40× objective, oil immersion · 250 by 250 pixels · bone marrow smear:
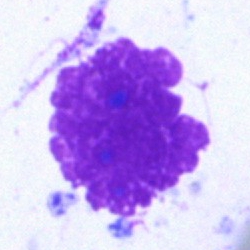
An artefact.